Bone marrow smear · 250×250 · MGG-stained: 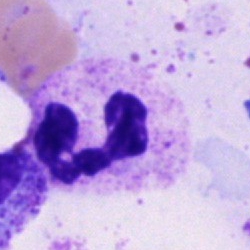

Morphological class = polymorphonuclear neutrophil.